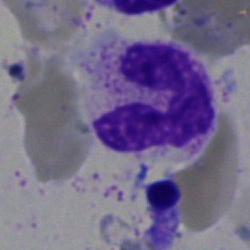
A segmented neutrophil on a bone marrow smear.